Bone marrow aspirate smear · brightfield microscopy, 40× oil immersion · Pappenheim-stained:
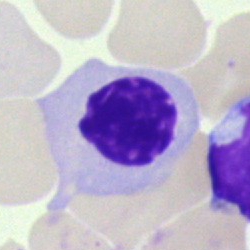The morphological class is nucleated red blood cell.